Bone marrow smear: 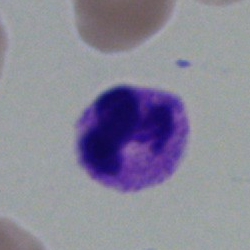

Showing a segmented neutrophil.